Cell of interest centered in the field. Bone marrow aspirate smear — 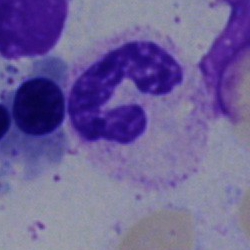
Morphology → polymorphonuclear neutrophil.